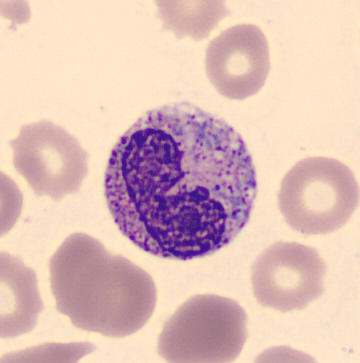

Impression — band neutrophil.